Bone marrow aspirate smear
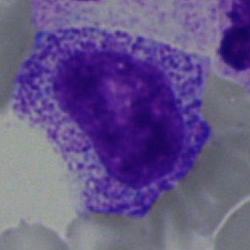

The cell type is myelocyte.